Field centered on one cell; bone marrow aspirate smear.
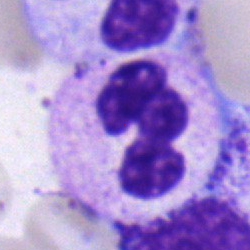
Segmented neutrophil.